Bone marrow smear: 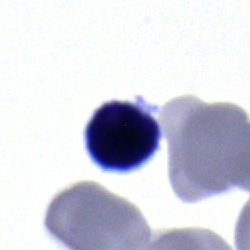
Cell = lymphocyte.